Bone marrow smear — 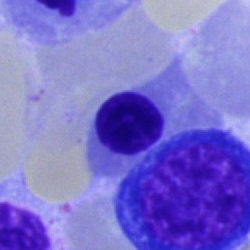 {"cell_type": "nucleated red cell", "lineage": "erythroid"}